Bone marrow smear — 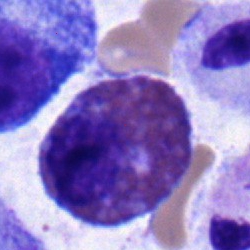Cell = eosinophil.